Peripheral blood smear · 400×400 px · M8 digital microscope (Precipoint), 100× oil immersion — 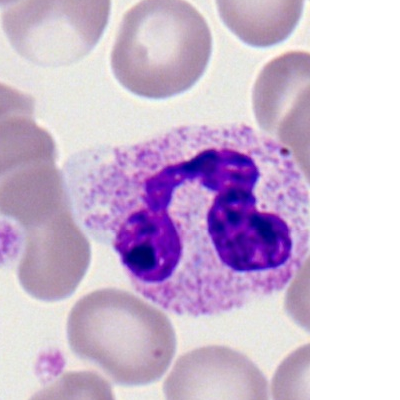 Cell — segmented neutrophil.